250×250 · bone marrow smear: 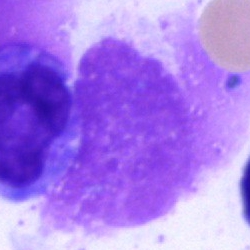

Cell: artifact.